250 by 250 pixels · field centered on one cell · bone marrow smear:
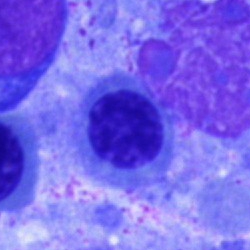

Specimen: bone marrow aspirate smear.
Morphological class: nucleated red cell.